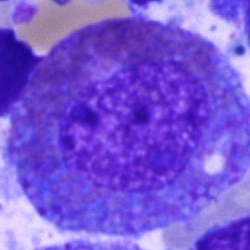Cell type — eosinophilic granulocyte.